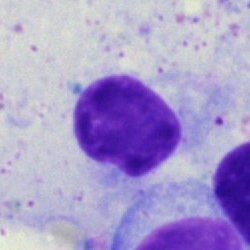

Bone marrow smear showing a lymphocyte.